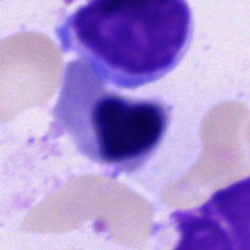A nucleated red cell on a bone marrow smear.